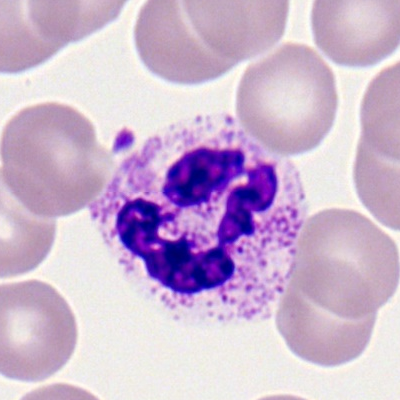 Cell type — segmented neutrophil.